250×250 px. Bone marrow smear. Cropped around one cell.
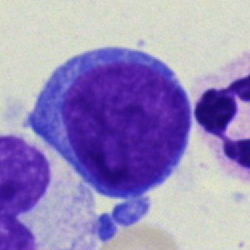 Specimen: bone marrow smear.
Morphological class: blast.